Bone marrow aspirate smear: 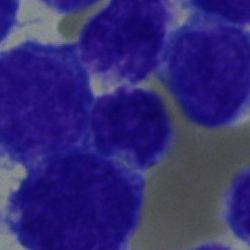

Morphology consistent with a blast.